Bone marrow aspirate smear · cell of interest centered in the field
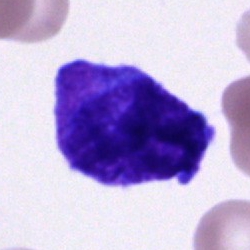The morphological class is unidentifiable cell.